Bone marrow aspirate smear:
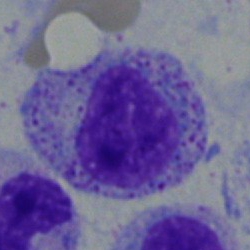Q: What type of cell is this?
A: A myelocyte.